Bone marrow smear.
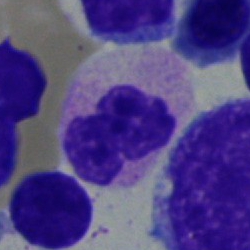Classification = segmented neutrophil.